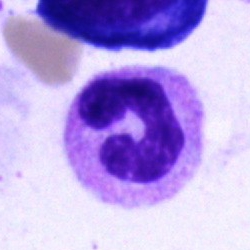
Q: Which cell type is shown here?
A: It is a band-form neutrophil.